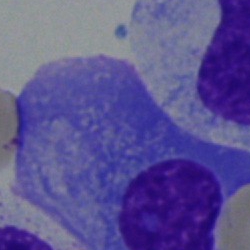Bone marrow smear showing a plasmacyte.